250 by 250 pixels; bone marrow smear
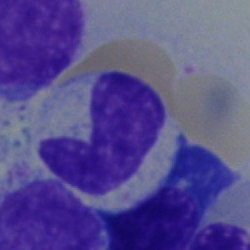This is a neutrophil (band).